Peripheral blood smear.
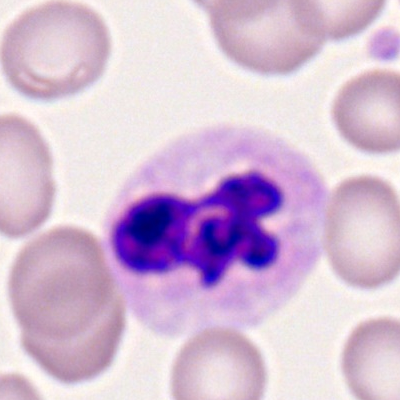 Q: What cell is this?
A: Polymorphonuclear neutrophil.